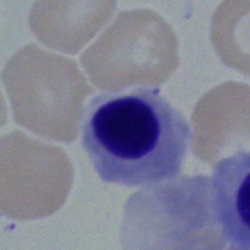

Q: What is the morphological classification of this cell?
A: An erythroblast.